Bone marrow smear
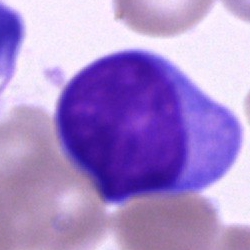

The cell is blast cell.